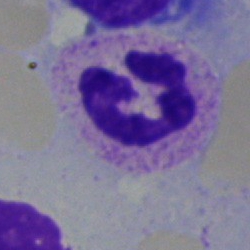

Classification = neutrophil (segmented).